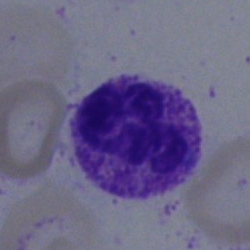Morphological class: neutrophil (segmented).